Bone marrow aspirate smear: 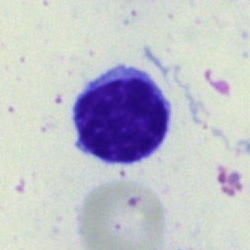

{"cell_type": "lymphocyte", "lineage": "lymphoid"}